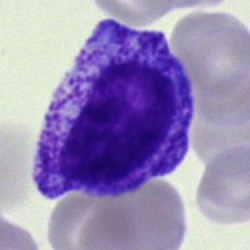Morphological class: myelocyte.